Bone marrow aspirate smear: 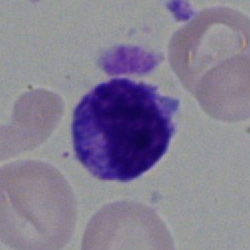The cell shown is a myelocyte.